Bone marrow smear · 250×250
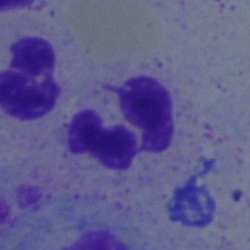

Cell at the center identified as a segmented neutrophil.